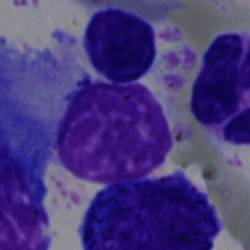
Bone marrow aspirate smear, cell at the center — artifact.